Peripheral blood film.
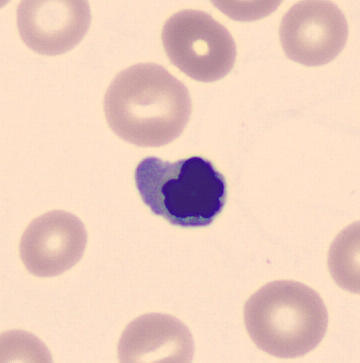

Q: What is the morphological classification of this cell?
A: It is an erythroblast.